Bone marrow smear:
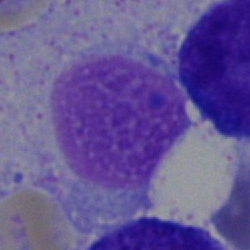 Specimen: bone marrow aspirate smear.
Morphological class: artefact.